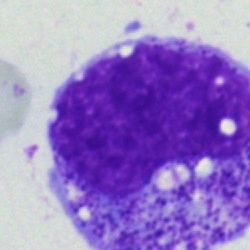

Morphology consistent with a progranulocyte.